Bone marrow smear. Field centered on one cell. Brightfield, 40× oil-immersion objective.
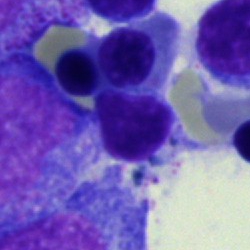
Cell = normoblast.